Single-cell crop; peripheral blood smear: 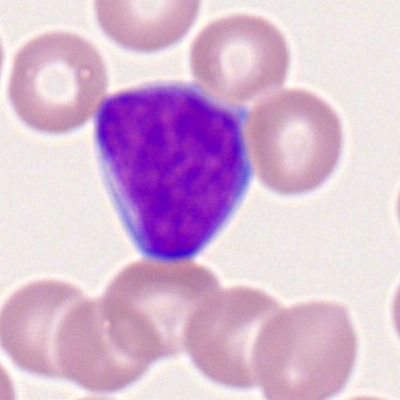
This is a myeloblast.